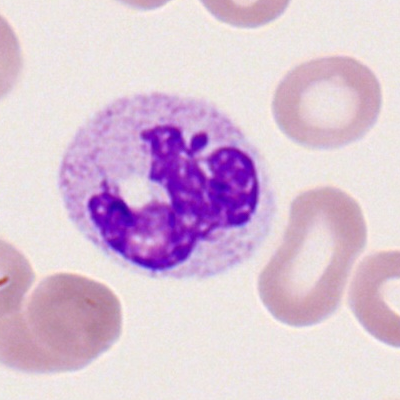 Q: Identify the cell.
A: It is a polymorphonuclear neutrophil.